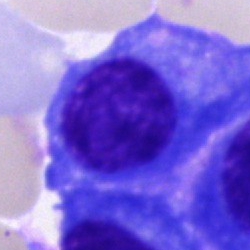
Bone marrow aspirate smear, cell at the center — plasma cell.